Bone marrow aspirate smear: 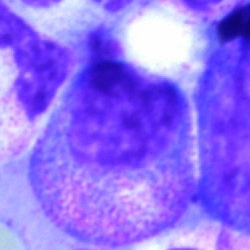
Impression → progranulocyte.